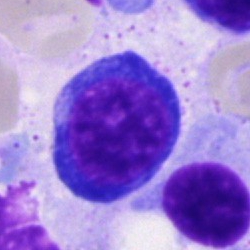
Nucleated red cell.